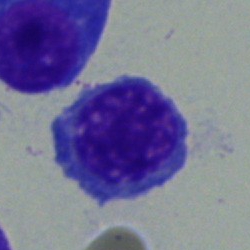

The morphological class is nucleated red blood cell.